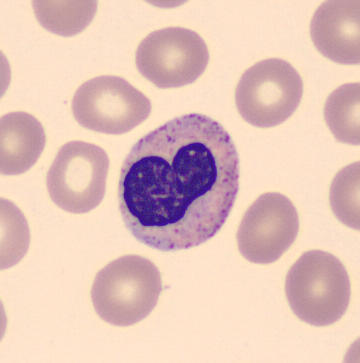
Acquisition: Peripheral blood film; MGG-stained.
Morphological class = neutrophil (band).